Peripheral blood smear · M8 digital microscope (Precipoint), 100× oil immersion · Romanowsky-type stain
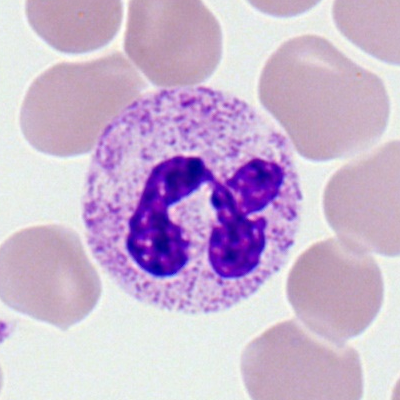

The cell shown is a neutrophil (segmented).